Peripheral blood smear: 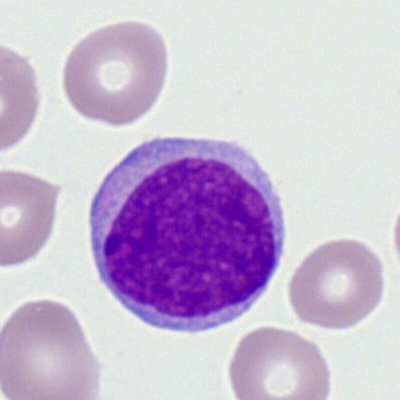 Q: What type of cell is this?
A: It is a myeloblast.